Bone marrow aspirate smear — 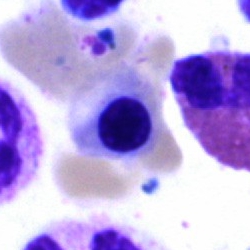 Showing an erythroblast.